250×250. Bone marrow aspirate smear
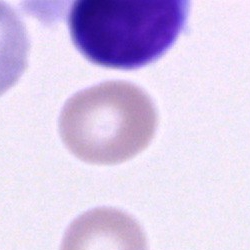 Specimen: bone marrow aspirate smear.
Morphological class: artefact.